40× oil immersion; bone marrow smear: 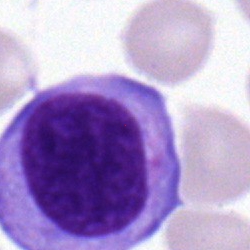 A lymphocyte.